May-Grünwald-Giemsa stain; bone marrow smear — 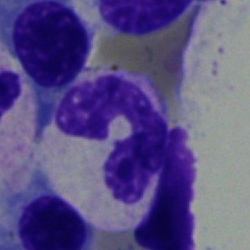Q: Identify the cell.
A: This is a neutrophil (band).